Bone marrow smear. 250×250:
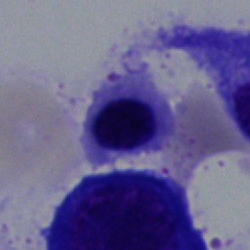Nucleated red blood cell.